Bone marrow aspirate smear — 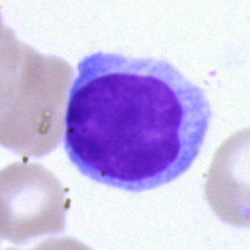Cell — lymphocyte.